Bone marrow aspirate smear.
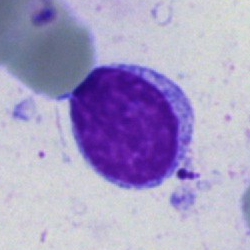 A lymphocyte.